250×250 px · bone marrow aspirate smear · field centered on one cell: 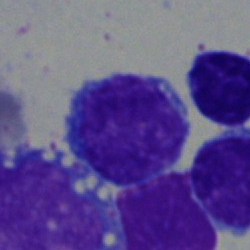
Cell type: lymphocyte.